Bone marrow smear:
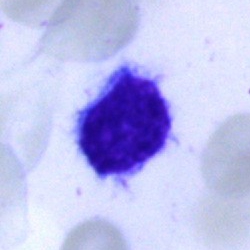 Cell at the center identified as a lymphocyte.